Bone marrow aspirate smear. 250 by 250 pixels: 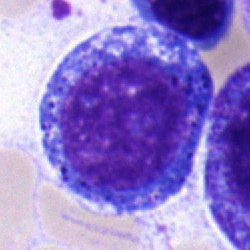This is a progranulocyte.